Bone marrow smear. Field centered on one cell:
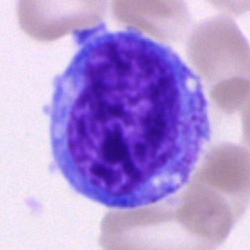

Cell at the center identified as a promyelocyte.